Bone marrow smear. MGG-stained. 250×250 px:
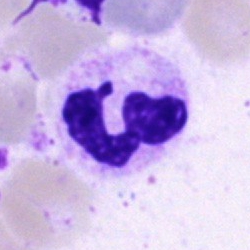
Showing a neutrophil (segmented).